Bone marrow smear · 250×250 px · field centered on one cell: 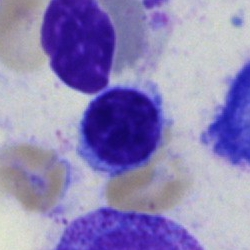
Cell at the center identified as a lymphocyte.